Peripheral blood smear · cropped around one cell · CellaVision DM96
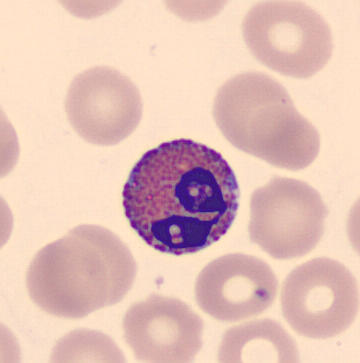Identified as an eosinophil.